Bone marrow aspirate smear: 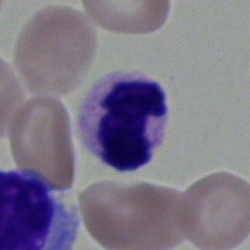

Morphological class — polymorphonuclear neutrophil.